250×250 px; bone marrow aspirate smear; cell of interest centered in the field:
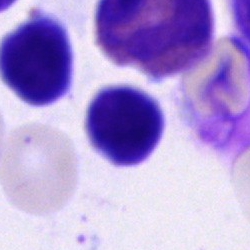

Q: Identify the cell.
A: It is a lymphocyte.